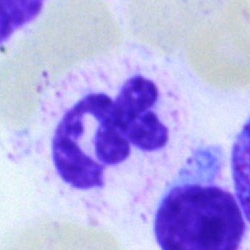Morphology consistent with a polymorphonuclear neutrophil.